Bone marrow aspirate smear.
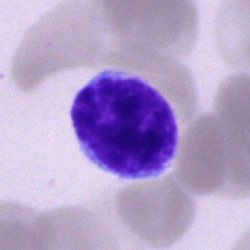Q: What is shown here?
A: It is a lymphocyte.